100× oil immersion, 14.14 px/µm · Romanowsky-stained · peripheral blood smear: 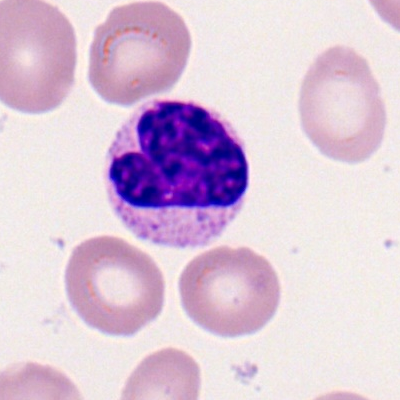Cell: polymorphonuclear neutrophil.